Bone marrow aspirate smear
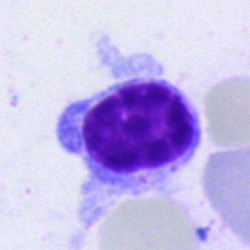Q: What cell is this?
A: This is a lymphocyte.